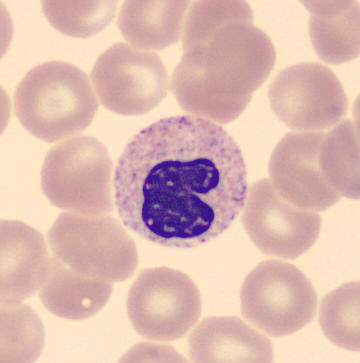
Morphological class — neutrophil (segmented).